Bone marrow smear — 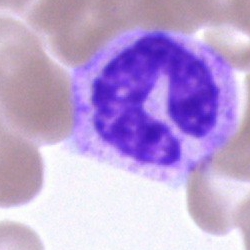

Specimen: bone marrow smear.
Morphological class: band neutrophil.